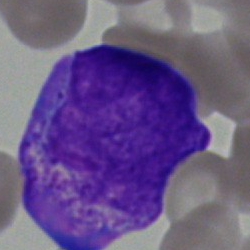

Bone marrow aspirate smear, cell at the center — blast.